Pappenheim-stained · bone marrow smear:
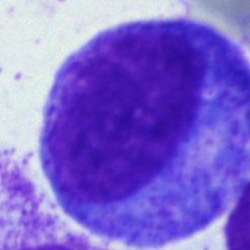
{"cell_type": "progranulocyte", "lineage": "myeloid"}